Bone marrow smear
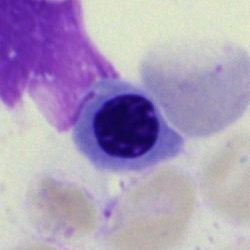 Q: Which cell type is shown here?
A: This is a nucleated red blood cell.